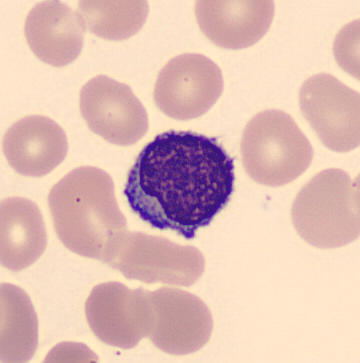

Preparation: Peripheral blood film. Q: What is this?
A: It is a lymphocyte.